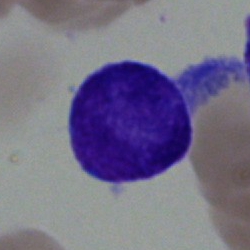
The cell is blast.